Bone marrow aspirate smear · single-cell crop: 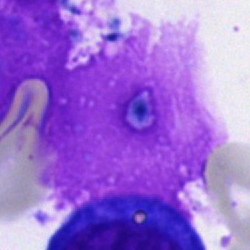Morphological class: artefact.